Bone marrow aspirate smear:
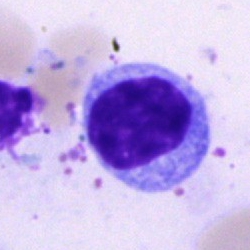Cell at the center identified as a lymphocyte.